Brightfield microscopy, 40× oil immersion. Bone marrow aspirate smear:
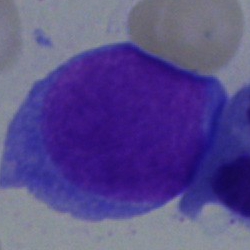
Showing a blast.